250 by 250 pixels. Bone marrow smear:
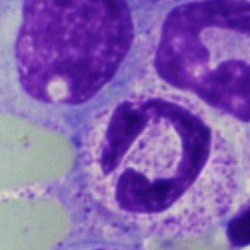

Cell type = segmented neutrophil.